Bone marrow aspirate smear — 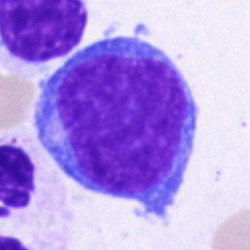Cell: blast cell.